Bone marrow aspirate smear · May-Grünwald-Giemsa stain · cell of interest centered in the field.
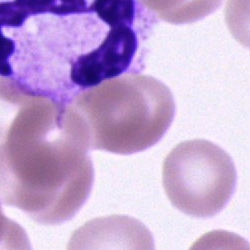
A neutrophil (segmented).